MGG-stained. 250×250. Bone marrow smear: 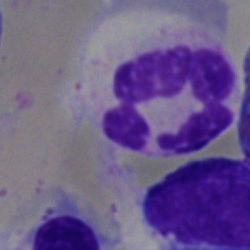

Cell type — neutrophil (segmented).